250 by 250 pixels · bone marrow aspirate smear · single-cell crop.
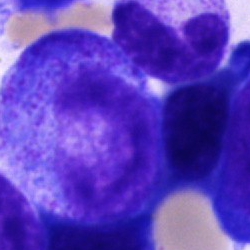
Showing a progranulocyte.